Bone marrow smear: 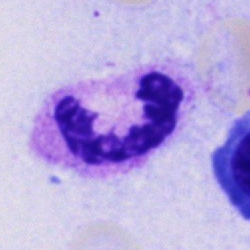

This is a polymorphonuclear neutrophil.